Bone marrow smear:
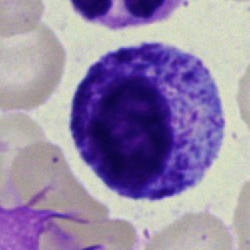
Morphological class = myelocyte.